Bone marrow smear; image size 250×250:
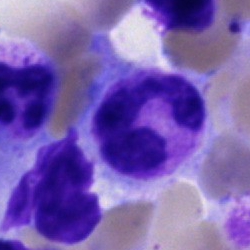

Q: What type of cell is this?
A: It is a neutrophil (segmented).